Bone marrow aspirate smear — 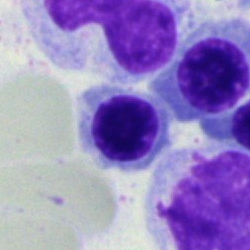
{"cell_type": "erythroblast"}